May-Grünwald-Giemsa/Pappenheim stain · bone marrow aspirate smear · brightfield, 40× oil-immersion objective:
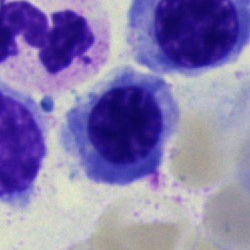 Q: Identify the cell.
A: Nucleated red blood cell.